250×250; bone marrow aspirate smear; May-Grünwald-Giemsa/Pappenheim stain: 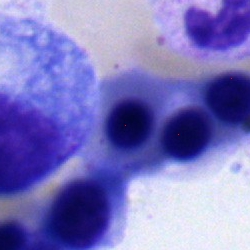

Cell = nucleated red blood cell.